Bone marrow smear: 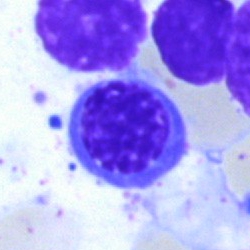

Showing a nucleated red blood cell.